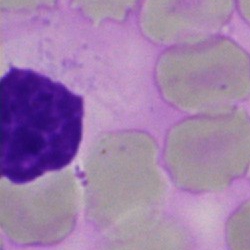 An artefact.